Bone marrow aspirate smear · 40× oil immersion · Pappenheim-stained: 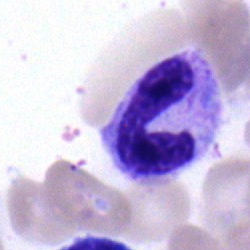Showing a band-form neutrophil.